Bone marrow aspirate smear: 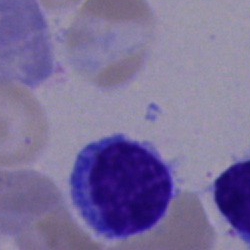
Showing a lymphocyte.